Bone marrow smear
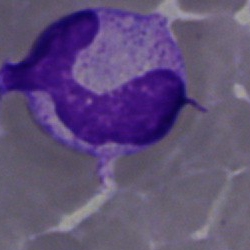
Specimen: bone marrow smear.
Cell: segmented neutrophil.
Lineage: myeloid.